Pappenheim-stained · single-cell crop · bone marrow smear:
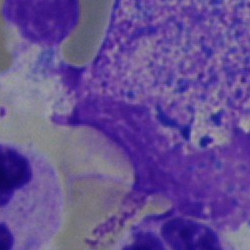 Q: What is the morphological classification of this cell?
A: Stab cell.